Bone marrow smear:
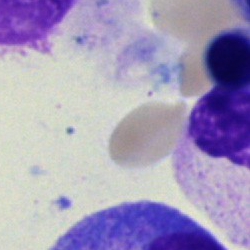Q: Which cell type is shown here?
A: Unidentifiable cell.